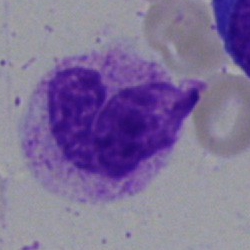The cell is metamyelocyte.